Bone marrow smear: 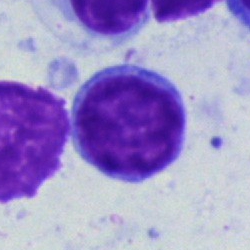

Specimen: bone marrow aspirate smear.
Cell type: lymphocyte.
Lineage: lymphoid.